Bone marrow smear
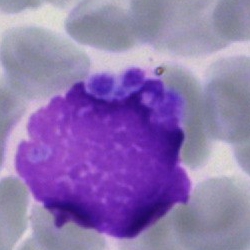Specimen: bone marrow smear.
Classification: artifact.